Image size 250×250 · bone marrow aspirate smear · MGG-stained: 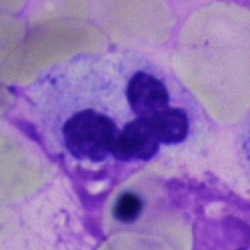

Q: What cell is this?
A: Polymorphonuclear neutrophil.